Bone marrow smear.
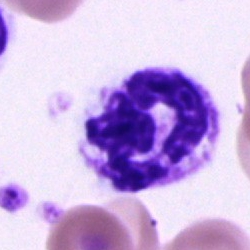
The morphological class is neutrophil (segmented).